Bone marrow aspirate smear:
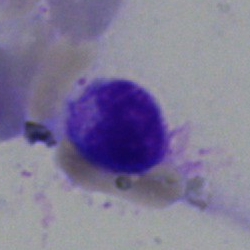Q: Identify the cell.
A: A lymphocyte.